250×250 · bone marrow aspirate smear · brightfield, 40× oil-immersion objective — 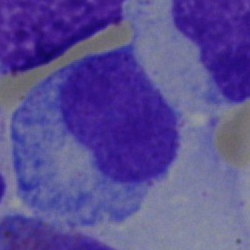
Cell at the center identified as a myelocyte.